Bone marrow aspirate smear · cropped around one cell · brightfield, 40× oil-immersion objective — 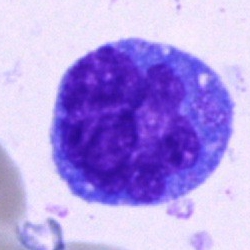

Q: What is the morphological classification of this cell?
A: Monocyte.